Bone marrow aspirate smear; 250 by 250 pixels
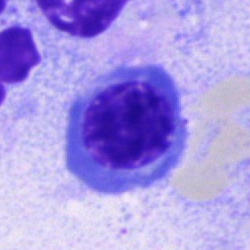
Showing a nucleated red cell.